Bone marrow aspirate smear:
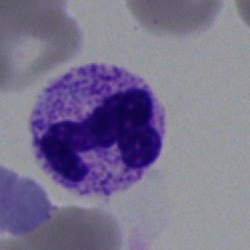
Cell: polymorphonuclear neutrophil.